Bone marrow smear
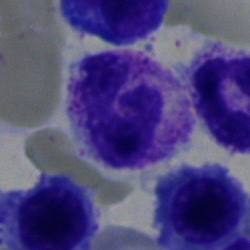

Morphology consistent with a neutrophil (segmented).